Bone marrow smear — 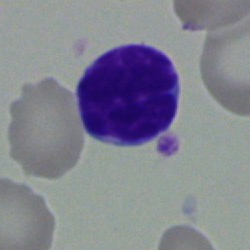
Impression → lymphocyte.